Bone marrow smear; Pappenheim-stained.
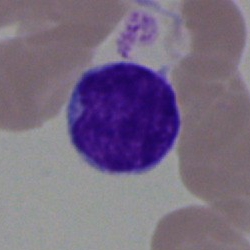

Cell: lymphocyte.